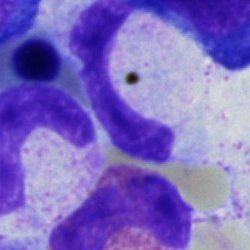

Stab cell.